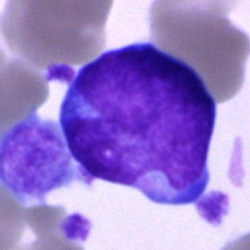

A blast on a bone marrow smear.